Bone marrow aspirate smear · 250×250 px · cell of interest centered in the field
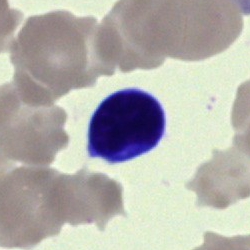 Showing an unidentifiable cell.